Bone marrow smear.
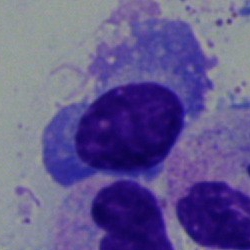
A plasma cell.